Field centered on one cell · bone marrow smear.
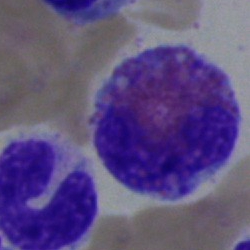

Specimen: bone marrow aspirate smear.
Classification: eosinophil.